Bone marrow aspirate smear:
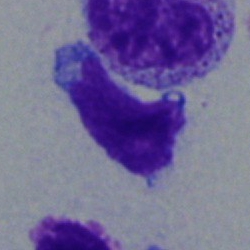

A lymphocyte.